Bone marrow smear:
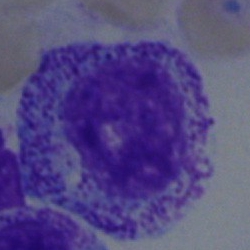 Morphology consistent with a myelocyte.